Bone marrow smear · cell of interest centered in the field · image size 250×250:
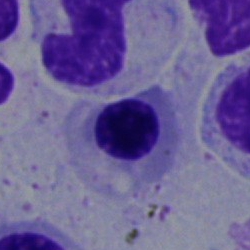Cell type — erythroblast.